Bone marrow aspirate smear.
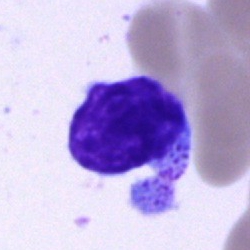This is a lymphocyte.